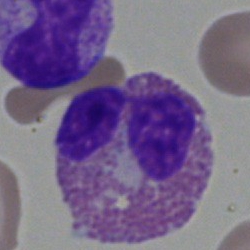 Q: What type of cell is this?
A: It is an eosinophilic granulocyte.